Bone marrow smear: 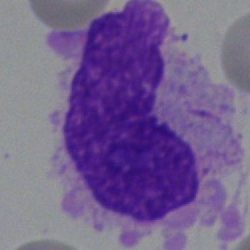 Specimen: bone marrow smear.
Cell type: artifact.